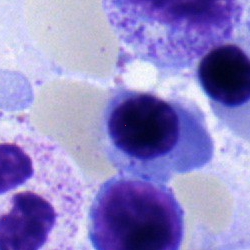 Morphological class — normoblast.